Bone marrow smear — 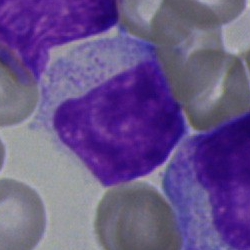
Q: Identify the cell.
A: A lymphocyte.